Bone marrow aspirate smear — 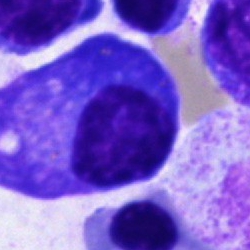
A plasmacyte.